Bone marrow smear.
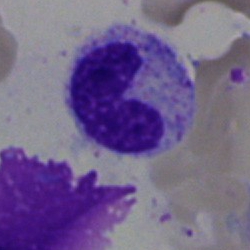

Cell — stab cell.